Cell of interest centered in the field; bone marrow aspirate smear; image size 250×250 — 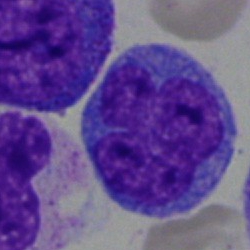
Blast.